Bone marrow aspirate smear: 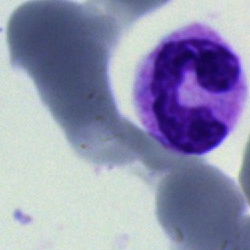

Morphology consistent with a segmented neutrophil.